Image size 250×250. May-Grünwald-Giemsa stain. Bone marrow aspirate smear.
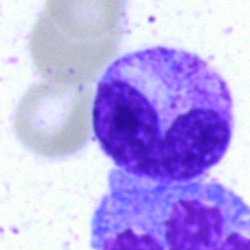
This is a band neutrophil.